MGG-stained. 250×250. Bone marrow aspirate smear:
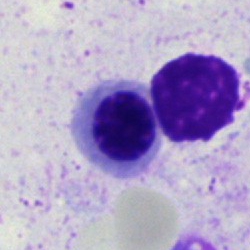
Showing an erythroblast.